Cropped around one cell · bone marrow aspirate smear · 250 by 250 pixels
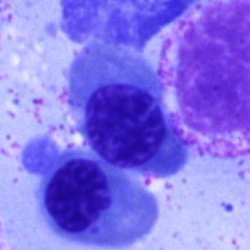

Cell at the center identified as an erythroblast.